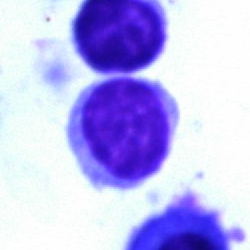Q: What cell is this?
A: This is a lymphocyte.